Bone marrow aspirate smear; May-Grünwald-Giemsa/Pappenheim stain — 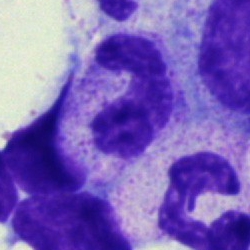 Q: Which cell type is shown here?
A: This is a polymorphonuclear neutrophil.